Bone marrow smear; May-Grünwald-Giemsa stain; field centered on one cell — 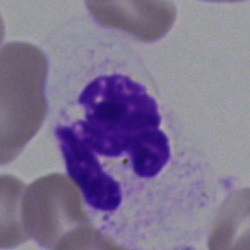Specimen: bone marrow aspirate smear.
Morphological class: polymorphonuclear neutrophil.